250×250 px; bone marrow smear.
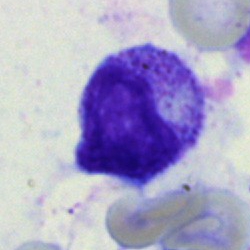

Myelocyte.